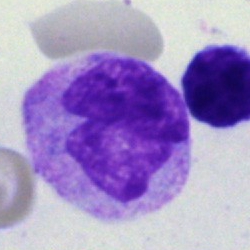 The cell is monocyte.